Image size 250×250; May-Grünwald-Giemsa/Pappenheim stain; bone marrow aspirate smear:
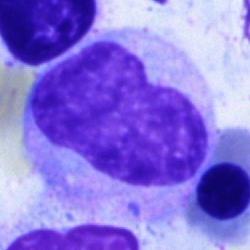 Cell at the center identified as a metamyelocyte.